Bone marrow smear: 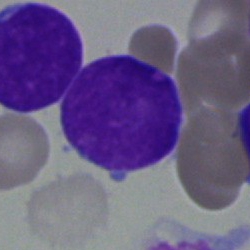{"cell_type": "blast cell"}